Bone marrow smear: 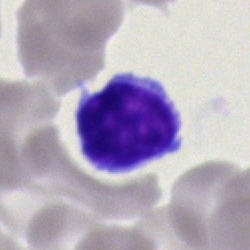 Q: What is the morphological classification of this cell?
A: Lymphocyte.